Pappenheim-stained. Bone marrow smear.
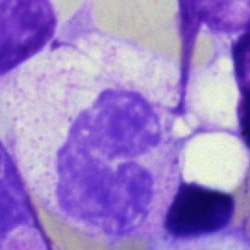Cell type — neutrophil (segmented).